Cropped around one cell. Bone marrow smear:
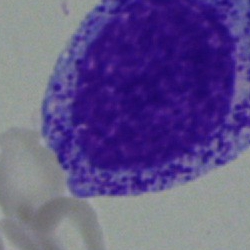
Q: What cell is this?
A: Promyelocyte.